Bone marrow aspirate smear; image size 250×250: 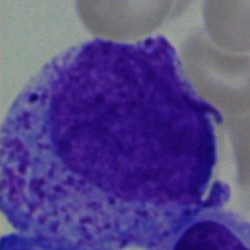Q: Which cell type is shown here?
A: It is a progranulocyte.